Peripheral blood smear:
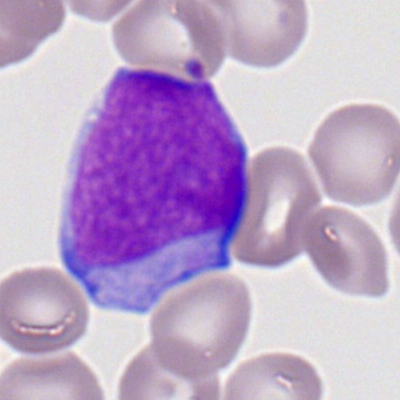
Cell at the center identified as a myeloblast.